Bone marrow aspirate smear; MGG-stained
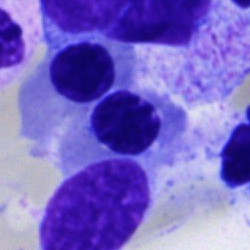Nucleated red cell.